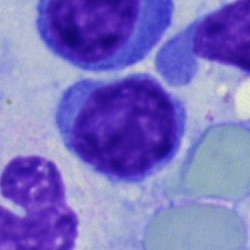Morphology consistent with a lymphocyte.